Peripheral blood smear; Romanowsky-type stain — 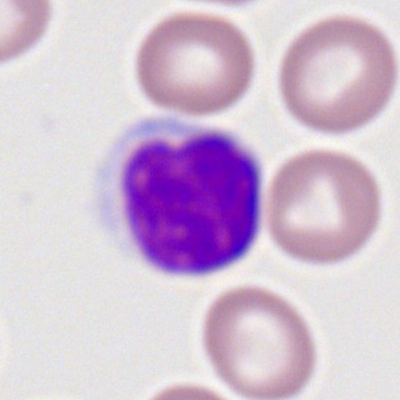
This is a typical lymphocyte.